Bone marrow aspirate smear — 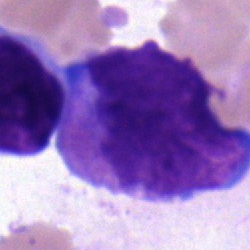Q: What cell is this?
A: A blast.